400×400 · 100× objective, oil immersion · peripheral blood smear.
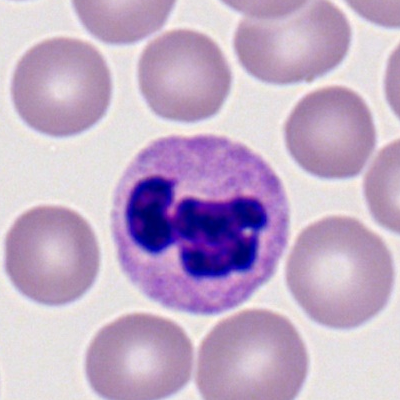Cell type = segmented neutrophil.